Bone marrow smear.
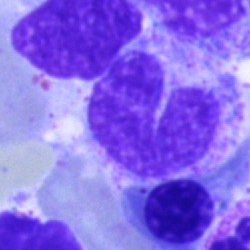 Q: Which cell type is shown here?
A: This is a band neutrophil.